Bone marrow smear; image size 250×250: 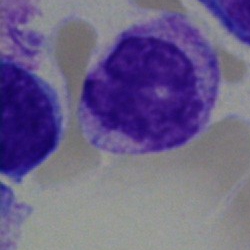This is a polymorphonuclear neutrophil.